Cropped around one cell · brightfield microscopy, 40× oil immersion · bone marrow smear:
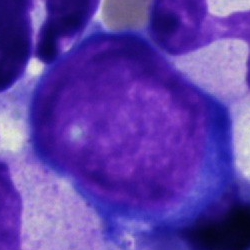

Q: What type of cell is this?
A: This is a proerythroblast.